Bone marrow smear · May-Grünwald-Giemsa stain.
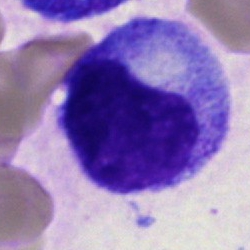

The cell shown is a metamyelocyte.